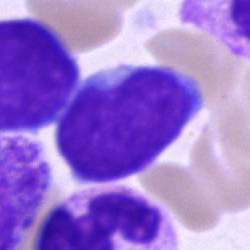Q: What cell is this?
A: A blast cell.